250×250 px · bone marrow smear · brightfield, 40× oil-immersion objective
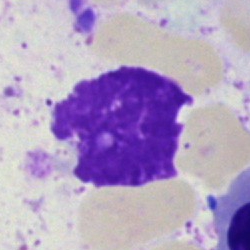
The classification is artefact.